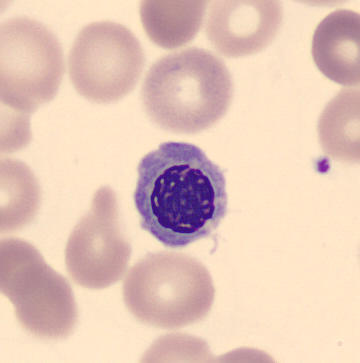
Preparation: Peripheral blood film.

Q: Which cell type is shown here?
A: A nucleated red blood cell.